Bone marrow smear; 250 by 250 pixels; brightfield microscopy, 40× oil immersion:
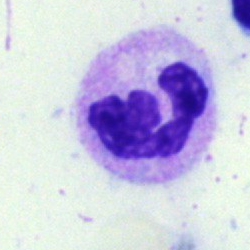Cell — segmented neutrophil.